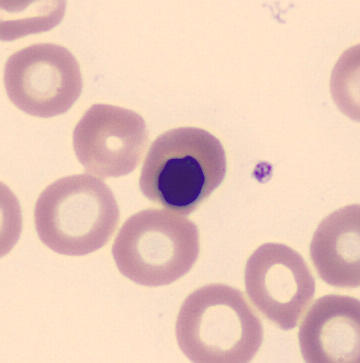Morphological class — nucleated red blood cell.

Preparation: Peripheral blood smear.